MGG-stained. Bone marrow aspirate smear. Single-cell crop:
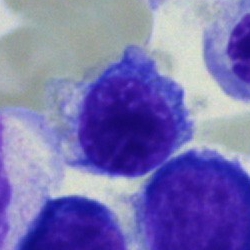 Cell at the center identified as an erythroblast.